Peripheral blood smear: 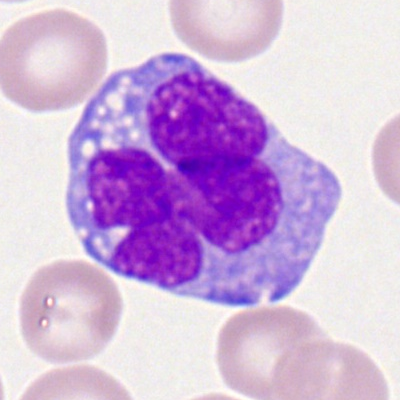
Cell: monocyte.